Bone marrow aspirate smear.
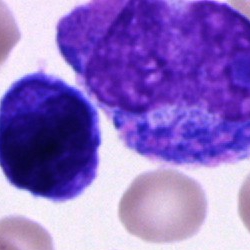 Cell — unidentifiable cell.